250×250 px; bone marrow smear
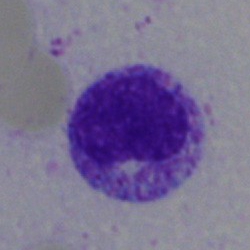
Q: What is the morphological classification of this cell?
A: It is a metamyelocyte.